250×250. Bone marrow smear. Cropped around one cell:
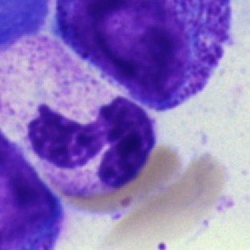

Stab cell.